Bone marrow smear:
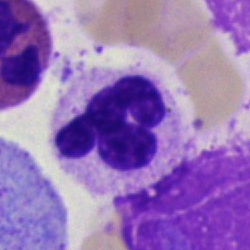

Morphological class: segmented neutrophil.